250×250; bone marrow smear
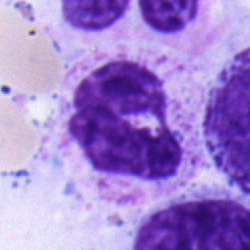 Morphology — segmented neutrophil.